Brightfield, 40× oil-immersion objective; bone marrow aspirate smear: 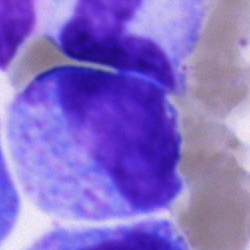

Morphological class = promyelocyte.